Bone marrow aspirate smear:
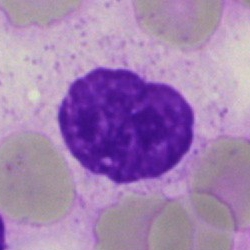

Cell at the center identified as an artefact.